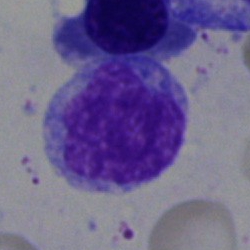

Q: What cell is this?
A: Lymphocyte.